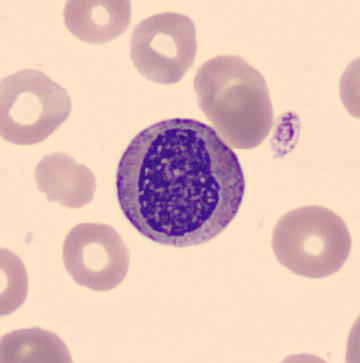

Myelocyte.

Peripheral blood smear.